Bone marrow smear:
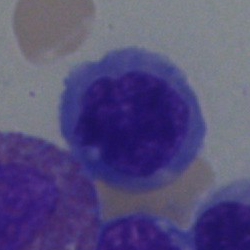

Cell type: normoblast.